Bone marrow aspirate smear · MGG-stained · 250×250: 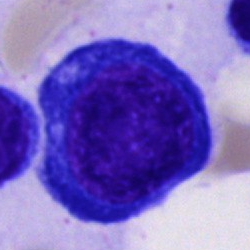
Impression → erythroblast.